Image size 250×250. Bone marrow aspirate smear.
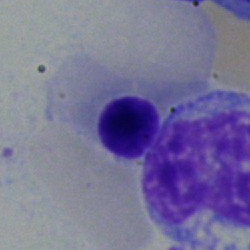Morphology → nucleated red cell.